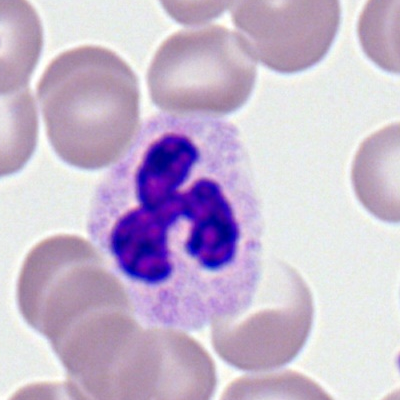 Specimen: peripheral blood film.
Morphological class: neutrophil (segmented).
Lineage: myeloid.